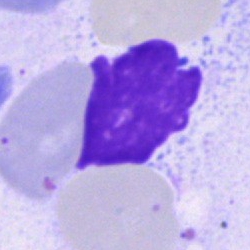An artifact on a bone marrow smear.